Bone marrow smear
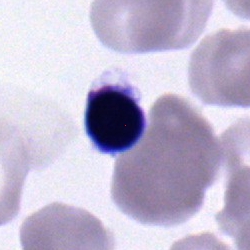
Q: Which cell type is shown here?
A: It is a lymphocyte.